Bone marrow smear; 250×250 — 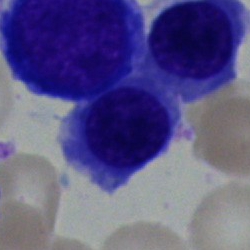
Showing a nucleated red cell.